Image size 250×250; bone marrow aspirate smear.
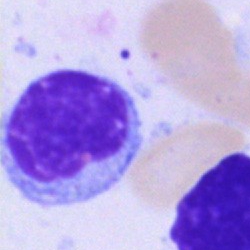

Showing a lymphocyte.